Bone marrow aspirate smear: 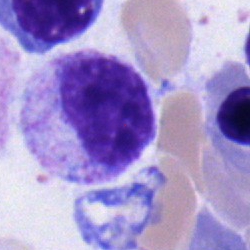 The cell shown is a myelocyte.